250 by 250 pixels; bone marrow aspirate smear; cropped around one cell.
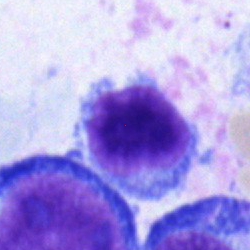Morphology — lymphocyte.